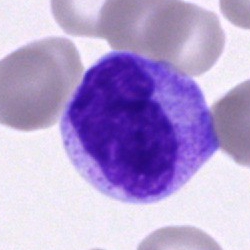 Classification — unidentifiable cell.